Bone marrow smear — 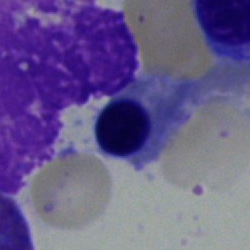
Q: Which cell type is shown here?
A: Normoblast.